Bone marrow smear: 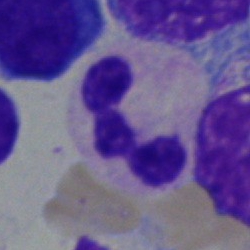 This is a polymorphonuclear neutrophil.